Pappenheim-stained; brightfield microscopy, 40× oil immersion; bone marrow smear
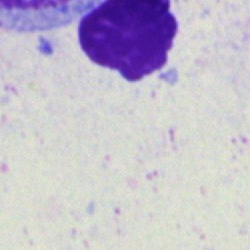Q: What is shown here?
A: This is an artifact.